Bone marrow aspirate smear; Pappenheim-stained:
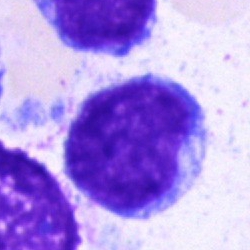Morphology consistent with a blast cell.